Romanowsky-type stain. 400 by 400 pixels. Peripheral blood film:
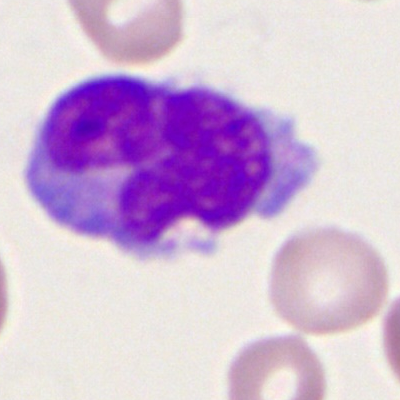Morphology — monocyte.